Bone marrow smear; image size 250×250: 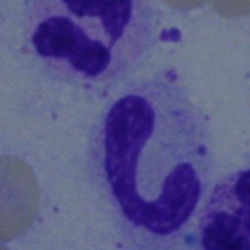The morphological class is neutrophil (band).